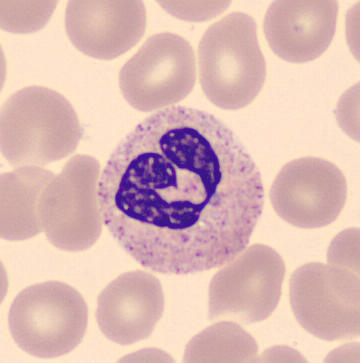 Morphological class = segmented neutrophil.

Peripheral blood film.